Bone marrow aspirate smear
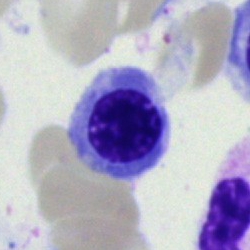 Impression → erythroblast.